Peripheral blood smear; automated cell imaging (CellaVision DM96); May-Grünwald-Giemsa-stained:
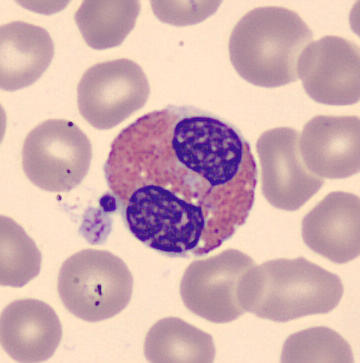The morphological class is eosinophilic granulocyte.